Bone marrow smear; brightfield microscopy, 40× oil immersion
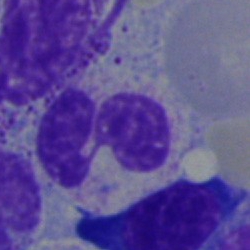

Cell type — segmented neutrophil.